Bone marrow smear; 250 by 250 pixels — 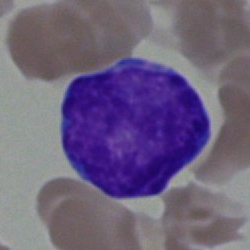
The cell is blast.